Bone marrow aspirate smear.
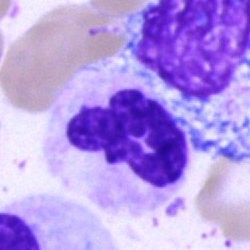
Cell = neutrophil (segmented).